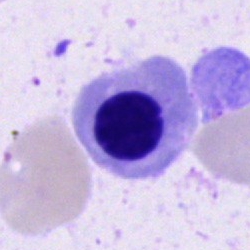
Single-cell crop from a bone marrow smear: nucleated red blood cell.